Bone marrow smear: 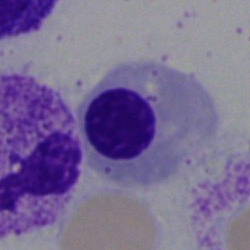 Nucleated red blood cell.